Single-cell crop · bone marrow aspirate smear.
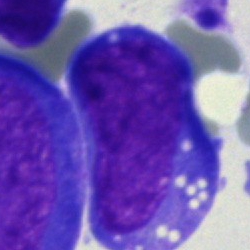

Showing a blast.